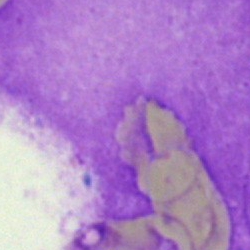The classification is artifact.